Bone marrow aspirate smear:
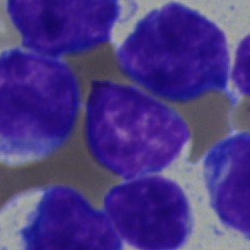 Cell type: lymphocyte.